Bone marrow aspirate smear.
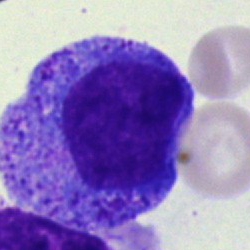Morphology — progranulocyte.